Peripheral blood smear
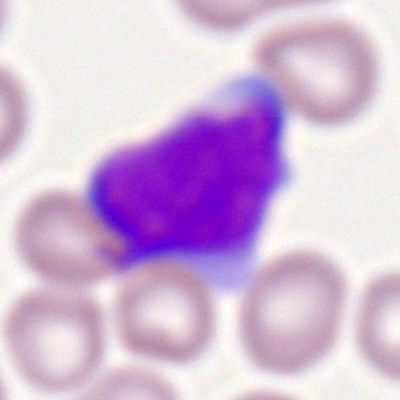
Q: What is the morphological classification of this cell?
A: Myeloblast.